Brightfield microscopy, 40× oil immersion. Bone marrow aspirate smear. Cropped around one cell — 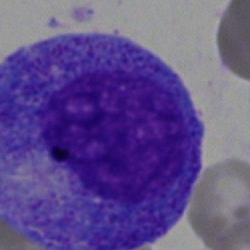 Q: What is shown here?
A: Progranulocyte.